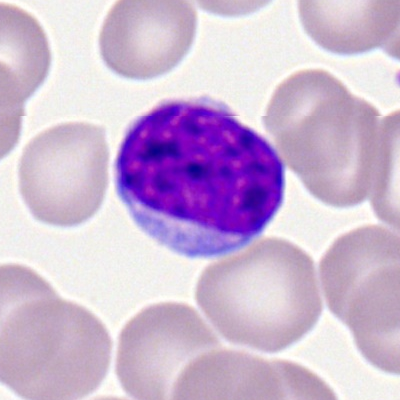 Q: What type of cell is this?
A: This is a lymphocyte.